Bone marrow aspirate smear:
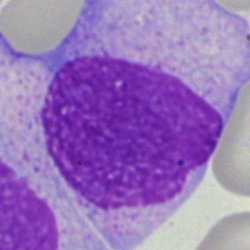

Morphological class: blast.